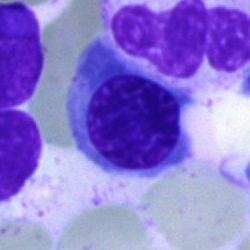 Single-cell crop from a bone marrow smear: nucleated red cell.